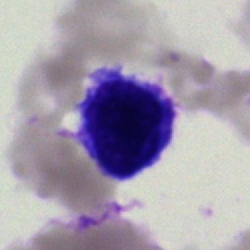

The morphological class is artefact.